Bone marrow smear:
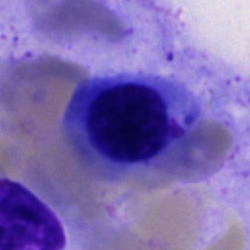 Nucleated red cell.